Bone marrow smear.
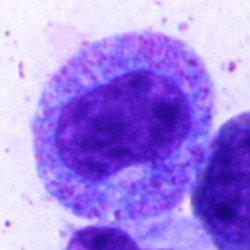The cell shown is a promyelocyte.